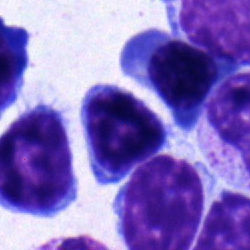 Bone marrow smear showing a lymphocyte.